Brightfield microscopy, 40× oil immersion. Bone marrow smear
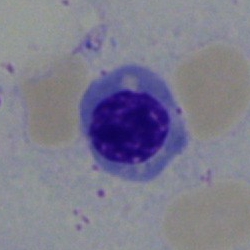 Morphological class: erythroblast.